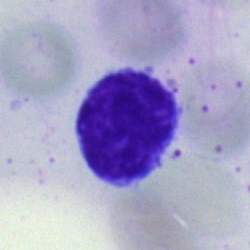 {"cell_type": "lymphocyte", "lineage": "lymphoid"}